Bone marrow aspirate smear
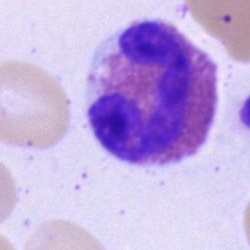 {"cell_type": "eosinophil"}